Bone marrow aspirate smear · brightfield, 40× oil-immersion objective — 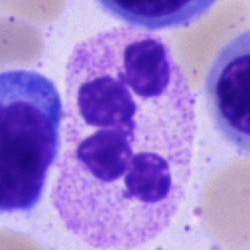
Cell at the center identified as a neutrophil (segmented).